Brightfield, 40× oil-immersion objective. Bone marrow aspirate smear: 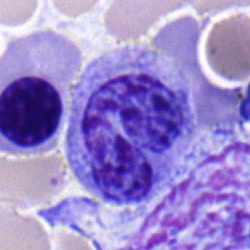 Morphology consistent with a polymorphonuclear neutrophil.